Field centered on one cell. Bone marrow aspirate smear.
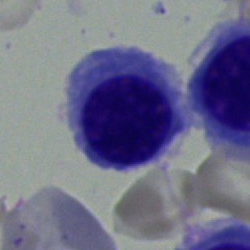

A nucleated red cell.